Peripheral blood smear · cell of interest centered in the field — 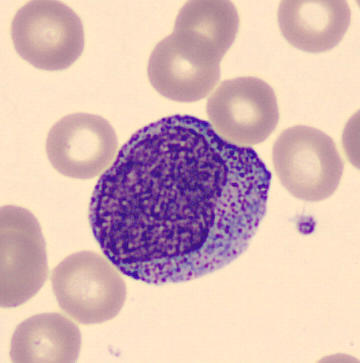
The cell is progranulocyte.